Bone marrow aspirate smear
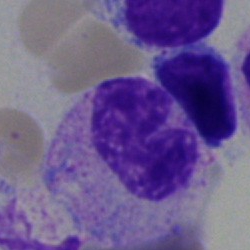
Morphology → neutrophil (band).